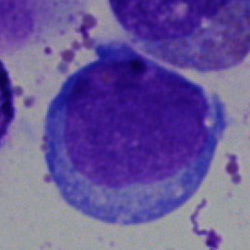
Showing a blast.